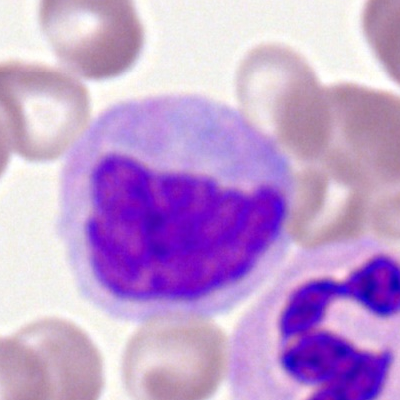
Morphology consistent with a monocyte.